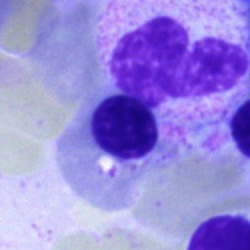

Cell type: nucleated red blood cell.